Pappenheim-stained. Bone marrow smear: 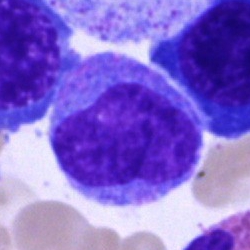The morphological class is monocyte.